250×250; bone marrow aspirate smear: 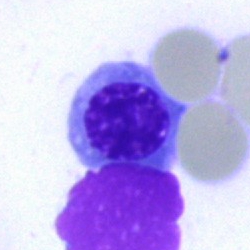Q: Identify the cell.
A: This is a normoblast.